250×250; bone marrow aspirate smear.
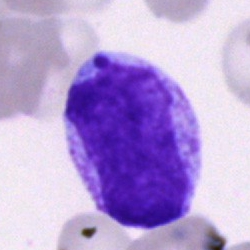Specimen: bone marrow smear.
Morphological class: unidentifiable cell.